Peripheral blood film. Romanowsky-type stain
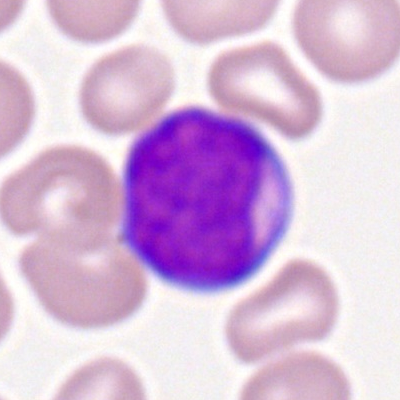 Showing a myeloid blast.